Bone marrow smear — 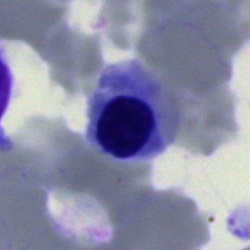Q: What is shown here?
A: This is a nucleated red blood cell.